Bone marrow smear — 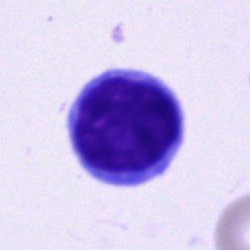Morphology consistent with a lymphocyte.